Peripheral blood film
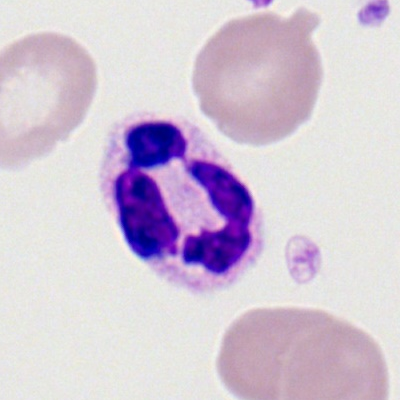Polymorphonuclear neutrophil.